Bone marrow aspirate smear:
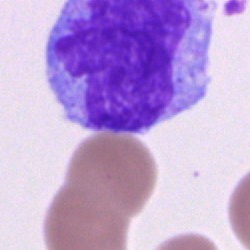Q: Identify the cell.
A: It is a monocyte.